Bone marrow smear — 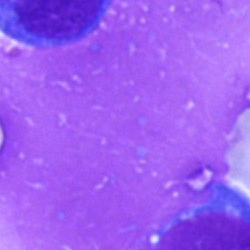
Q: What is shown here?
A: This is an artifact.